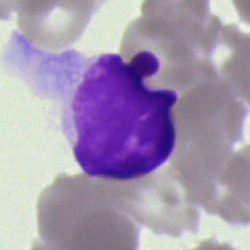 {"cell_type": "artefact"}